Brightfield microscopy, 40× oil immersion · bone marrow smear: 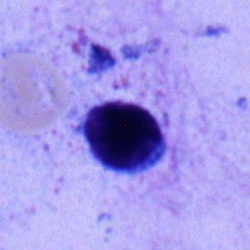
Classification: lymphocyte.